Bone marrow aspirate smear. Pappenheim-stained. 250×250: 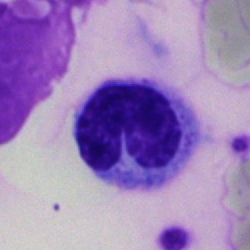 A stab cell.